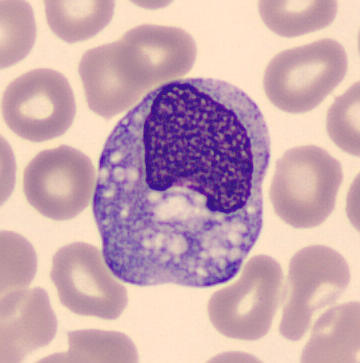 The cell shown is a monocyte.
Image: Peripheral blood smear. 360 by 363 pixels.